Bone marrow aspirate smear:
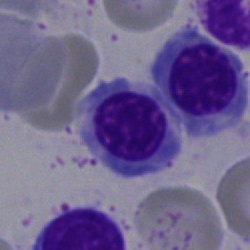 Cell type — normoblast.